Bone marrow aspirate smear:
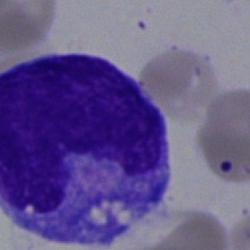

Impression → monocyte.